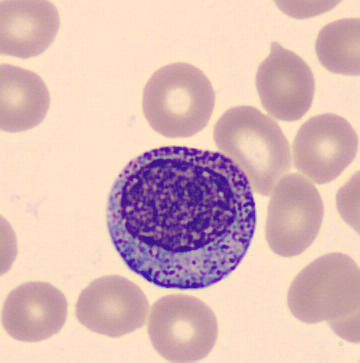A myelocyte.